Peripheral blood film
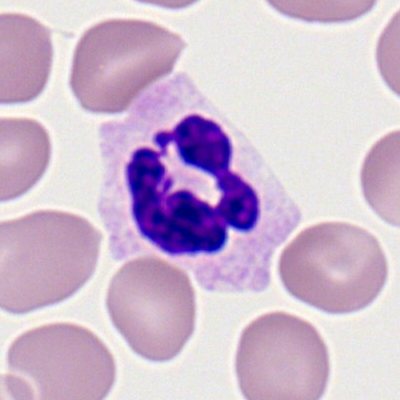
Classification = neutrophil (segmented).